Bone marrow smear. MGG-stained. 40× oil immersion.
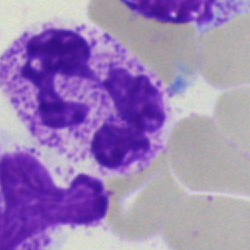
Specimen: bone marrow smear.
Cell: polymorphonuclear neutrophil.